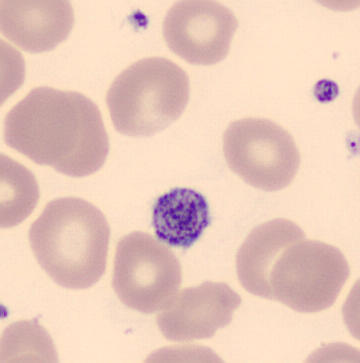

Q: What is shown here?
A: This is a platelet.
Peripheral blood film.